Cropped around one cell; bone marrow smear: 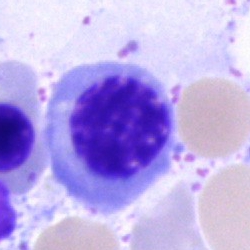

Morphology consistent with a normoblast.